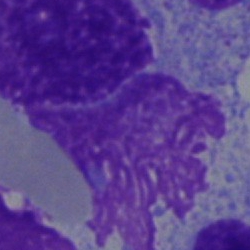Showing an artifact.